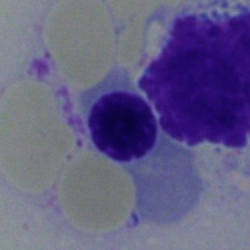
Q: What type of cell is this?
A: Nucleated red cell.